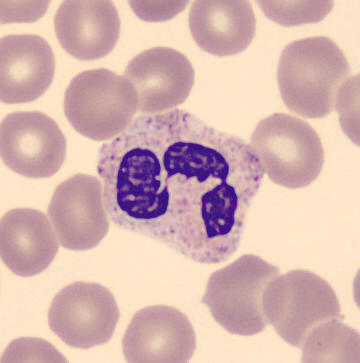 Specimen: peripheral blood smear.
Classification: segmented neutrophil.